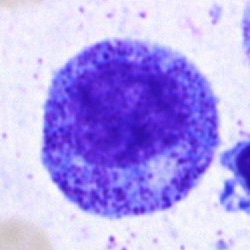
Q: What is shown here?
A: A progranulocyte.